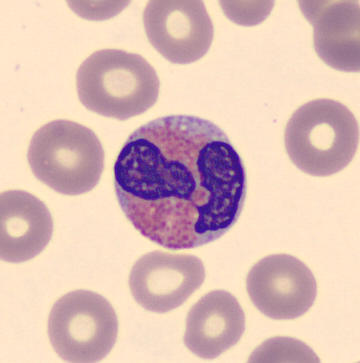
Impression → eosinophilic granulocyte.